Bone marrow aspirate smear: 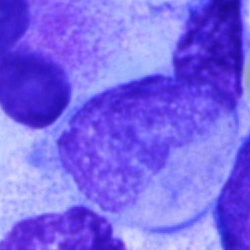 Q: Which cell type is shown here?
A: It is an unidentifiable cell.